Bone marrow smear.
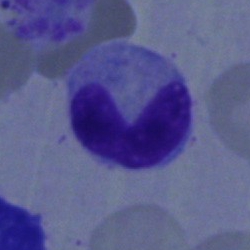Morphology consistent with a band-form neutrophil.